40× oil immersion. Bone marrow smear. Cell of interest centered in the field: 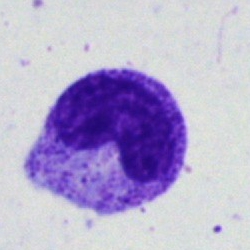

Showing a band-form neutrophil.